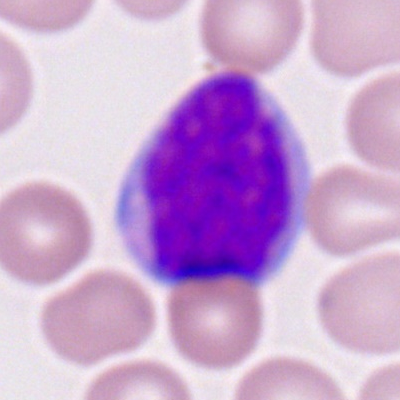 A myeloblast on a peripheral blood smear.